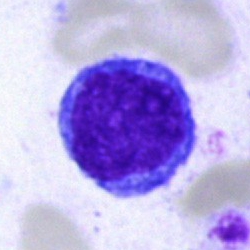The cell shown is a lymphocyte.